Bone marrow smear.
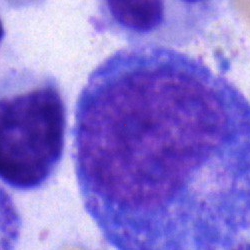
Cell — promyelocyte.